Bone marrow smear · 40× oil immersion · cropped around one cell: 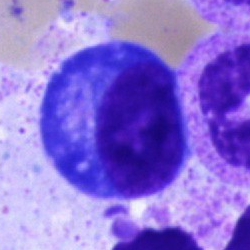A plasma cell.